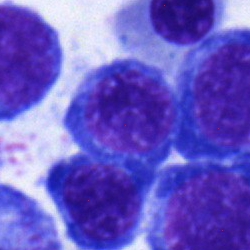Bone marrow aspirate smear, cell at the center — normoblast.